Romanowsky-stained; peripheral blood film:
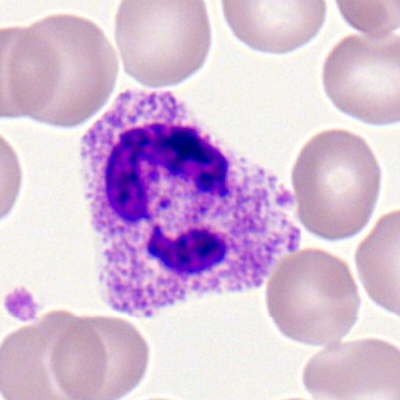
Impression — polymorphonuclear neutrophil.